Bone marrow aspirate smear: 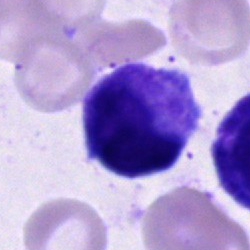Cell type = artefact.